Bone marrow smear.
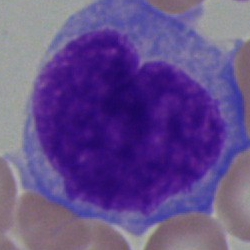
Blast.